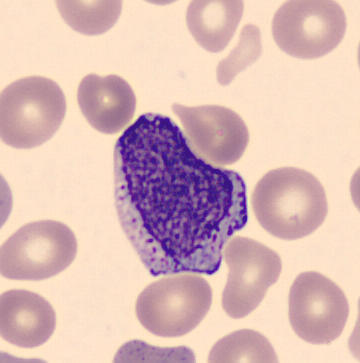

Progranulocyte. Acquisition: Peripheral blood smear.